Peripheral blood film; 100× objective, oil immersion
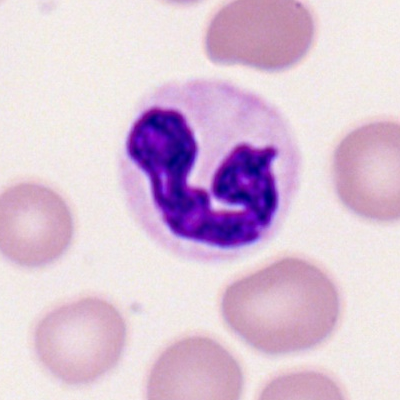Impression — neutrophil (segmented).